Bone marrow aspirate smear.
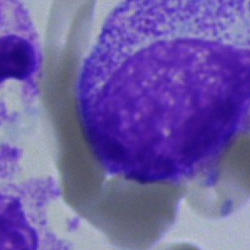Cell type — myelocyte.